Bone marrow smear:
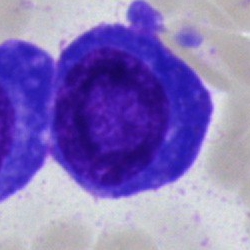
Q: Which cell type is shown here?
A: Plasmacyte.